Bone marrow smear.
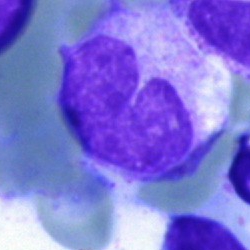

Morphology — stab cell.